Bone marrow aspirate smear:
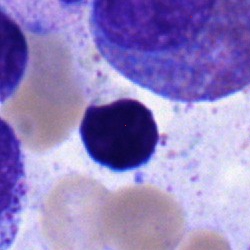
The cell is lymphocyte.